Bone marrow smear: 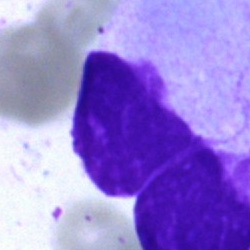
Q: What is shown here?
A: An artefact.